Bone marrow smear — 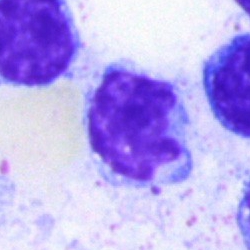

A lymphocyte.